Bone marrow aspirate smear
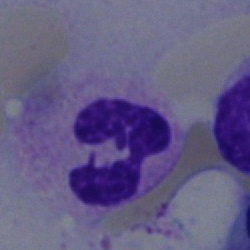
{"cell_type": "segmented neutrophil", "lineage": "myeloid"}